Bone marrow aspirate smear: 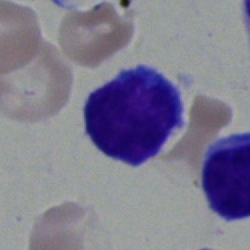
Specimen: bone marrow aspirate smear.
Morphological class: lymphocyte.